Bone marrow aspirate smear — 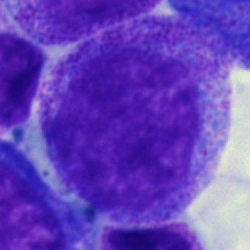
Progranulocyte.